Bone marrow aspirate smear; image size 250×250 — 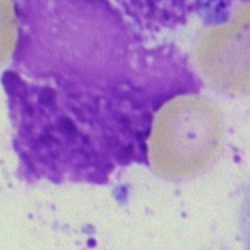

Cell: artefact.